Bone marrow aspirate smear — 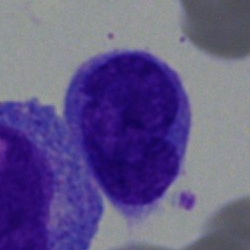Classification = blast.